Bone marrow smear:
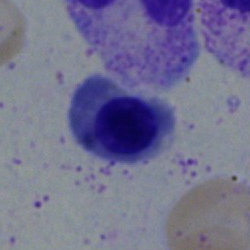

A nucleated red cell.